Bone marrow aspirate smear — 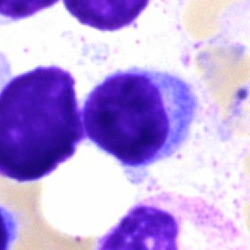

Q: What is shown here?
A: Lymphocyte.